Field centered on one cell. Pappenheim-stained. Bone marrow aspirate smear.
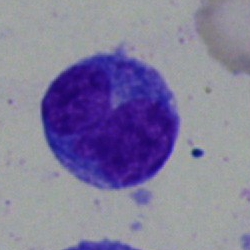

Cell at the center identified as a blast.